Bone marrow smear: 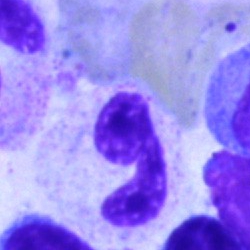 Segmented neutrophil.